May-Grünwald-Giemsa stain · bone marrow smear — 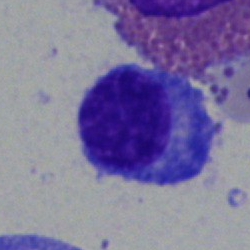

A plasmacyte.